Bone marrow aspirate smear · Pappenheim-stained.
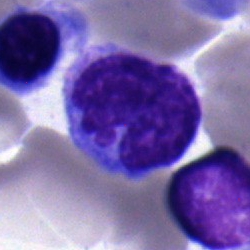
Q: Which cell type is shown here?
A: It is a lymphocyte.